Bone marrow smear
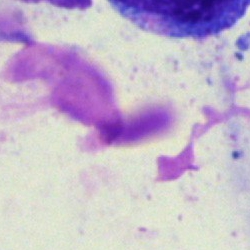
The morphological class is artefact.